Bone marrow aspirate smear:
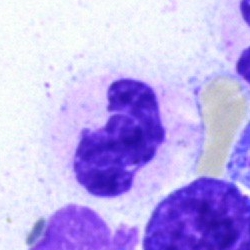Cell type: polymorphonuclear neutrophil.